Bone marrow smear. 40× objective, oil immersion. Field centered on one cell: 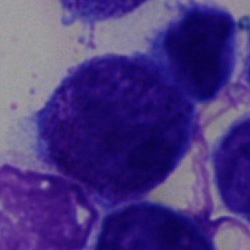Classification = blast cell.